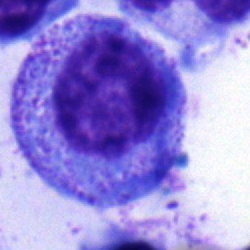

Classification — promyelocyte.